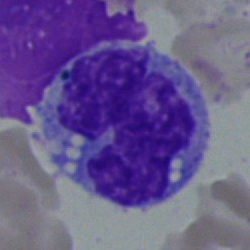

Classification: monocyte.